Bone marrow aspirate smear — 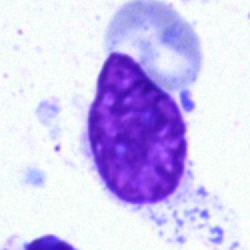 Morphological class = artifact.